Bone marrow smear
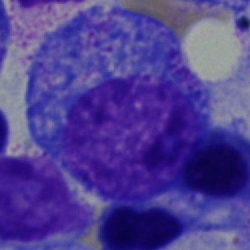Impression → progranulocyte.